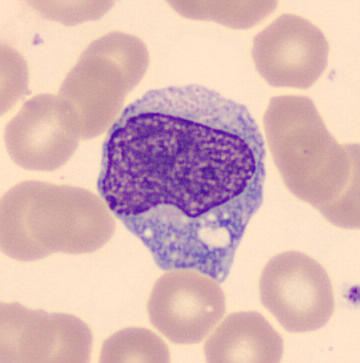Single-cell crop. Peripheral blood film.
Q: Which cell type is shown here?
A: It is a monocyte.